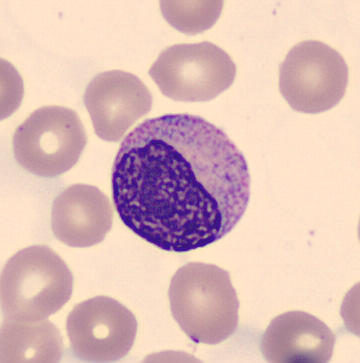

{"cell_type": "metamyelocyte"} Preparation: Peripheral blood film.